Bone marrow smear: 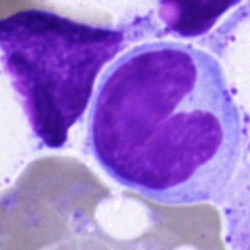 Cell at the center identified as a blast.